Bone marrow smear: 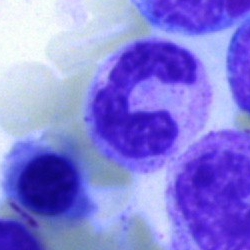 The cell shown is a segmented neutrophil.